250×250 px · bone marrow smear:
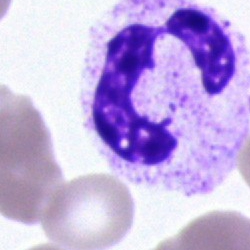
Specimen: bone marrow aspirate smear.
Cell type: polymorphonuclear neutrophil.
Lineage: myeloid.